Bone marrow smear
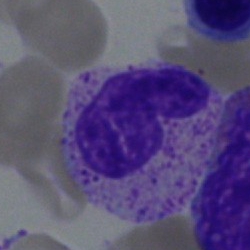Q: Identify the cell.
A: Neutrophil (band).